May-Grünwald-Giemsa/Pappenheim stain. Bone marrow smear — 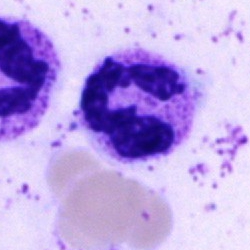

Specimen: bone marrow smear.
Cell type: neutrophil (segmented).
Lineage: myeloid.